40× oil immersion; bone marrow smear: 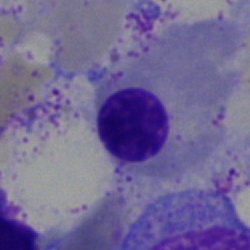
{"cell_type": "nucleated red cell", "lineage": "erythroid"}